Bone marrow smear. 250×250. Pappenheim-stained: 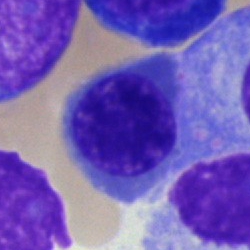Morphology consistent with a nucleated red cell.